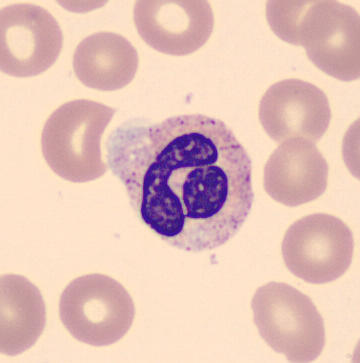
Identified as a band-form neutrophil.
Peripheral blood film.